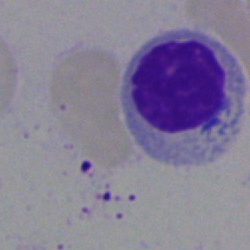

Impression — nucleated red blood cell.